Peripheral blood smear.
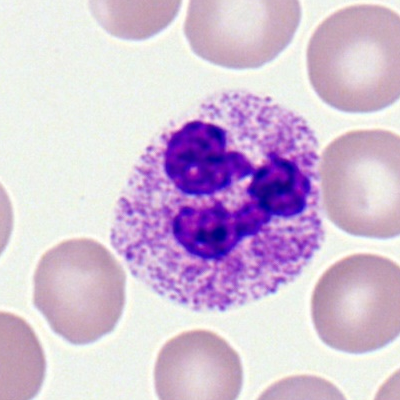 Q: Identify the cell.
A: A neutrophil (segmented).